Peripheral blood film.
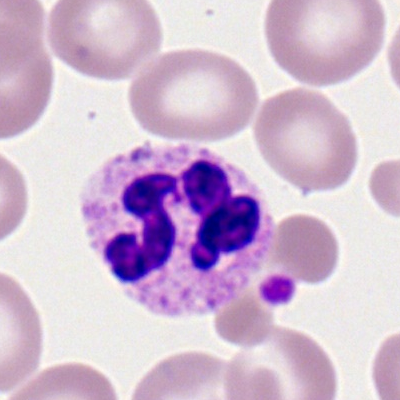

Classification: segmented neutrophil.